Bone marrow smear:
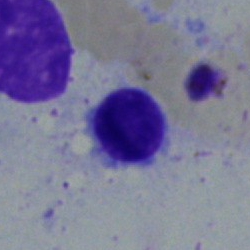Cell = lymphocyte.